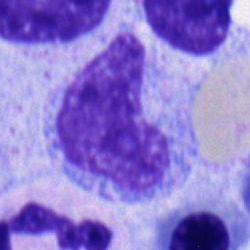
The cell shown is a metamyelocyte.